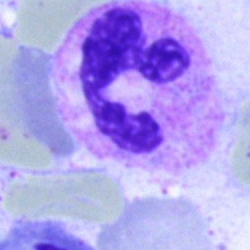

Impression → segmented neutrophil.